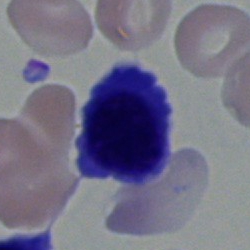

Classification = lymphocyte.